Image size 250×250. May-Grünwald-Giemsa stain. Bone marrow aspirate smear
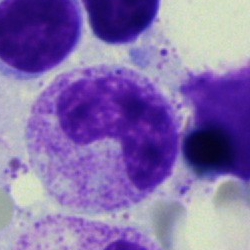

The classification is metamyelocyte.